Bone marrow smear: 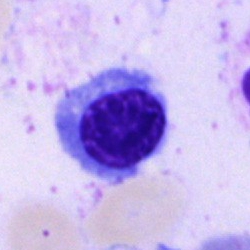
A normoblast.